Bone marrow smear. Cropped around one cell — 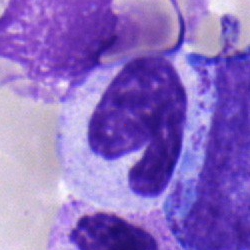

Q: What cell is this?
A: This is a band neutrophil.